250 by 250 pixels. 40× oil immersion. Bone marrow smear.
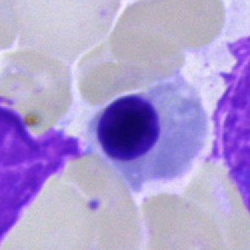{"cell_type": "nucleated red blood cell"}